Field centered on one cell. Bone marrow smear:
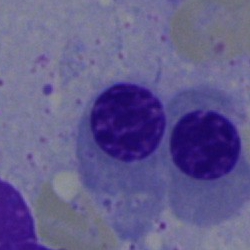An erythroblast.